Brightfield, 40× oil-immersion objective · May-Grünwald-Giemsa/Pappenheim stain · bone marrow aspirate smear.
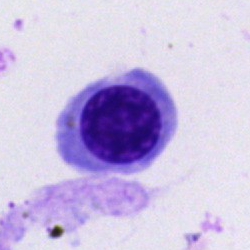

{"cell_type": "erythroblast", "lineage": "erythroid"}